MGG-stained. 250 by 250 pixels. Bone marrow smear.
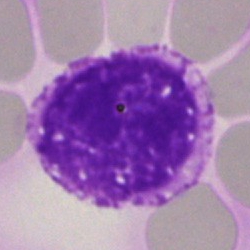 Q: What is shown here?
A: An artefact.